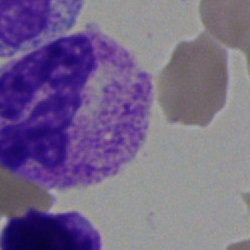Morphology → neutrophil (segmented).